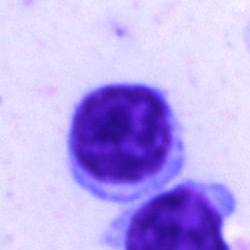 Single-cell crop from a bone marrow smear: lymphocyte.